Image size 250×250; bone marrow aspirate smear — 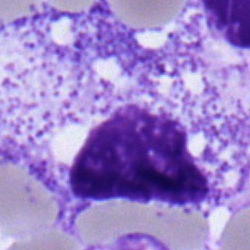
The cell is myelocyte.